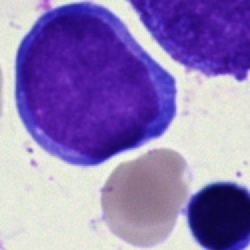 Specimen: bone marrow aspirate smear.
Classification: blast.